Pappenheim-stained. Bone marrow smear
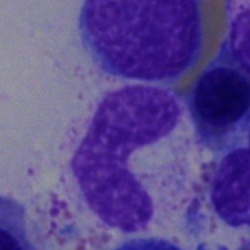

Specimen: bone marrow smear.
Classification: stab cell.